Bone marrow aspirate smear — 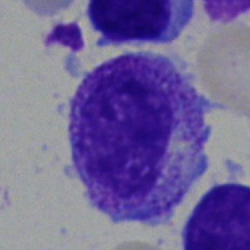 Q: What cell is this?
A: This is a myelocyte.